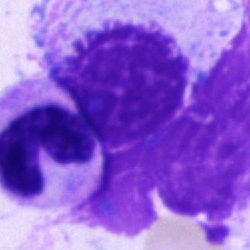
Bone marrow aspirate smear, cell at the center — artefact.